May-Grünwald-Giemsa stain; bone marrow smear: 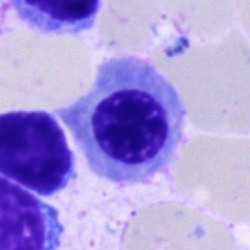

An erythroblast.